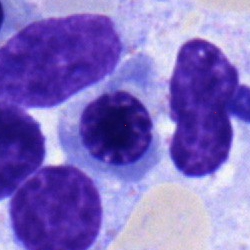{"cell_type": "erythroblast", "lineage": "erythroid"}